Bone marrow smear. Image size 250×250. May-Grünwald-Giemsa stain — 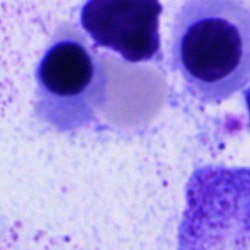
This is an erythroblast.